Peripheral blood film · 100× oil immersion, 14.14 px/µm · 400×400 px:
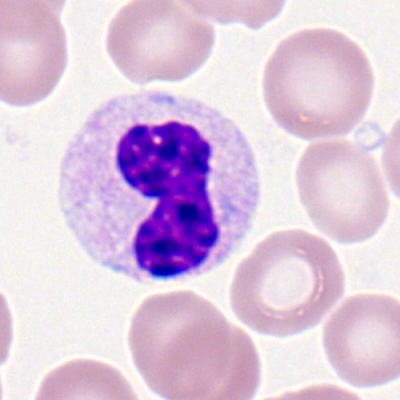

Cell type: band-form neutrophil.